Bone marrow smear: 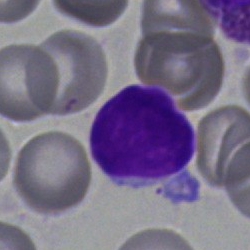 Impression → lymphocyte.